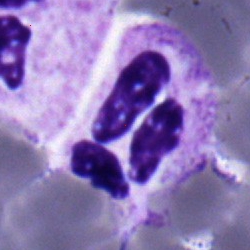 A segmented neutrophil on a bone marrow smear.